Bone marrow aspirate smear · 250 by 250 pixels:
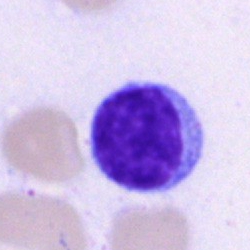 Impression → lymphocyte.